Cropped around one cell. Bone marrow aspirate smear. 40× objective, oil immersion.
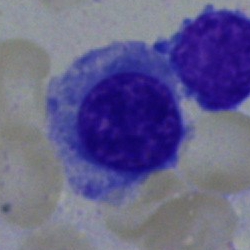
Classification — erythroblast.